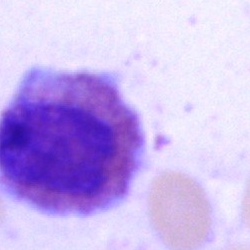

The cell shown is an eosinophil.